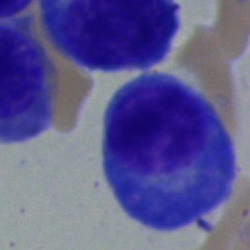 Morphology → plasmacyte.